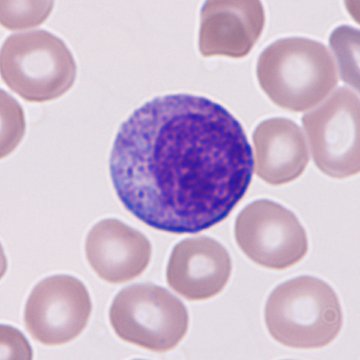
Specimen: peripheral blood film.
Morphological class: immature granulocyte (promyelocyte, myelocyte or metamyelocyte).